Bone marrow aspirate smear; brightfield microscopy, 40× oil immersion:
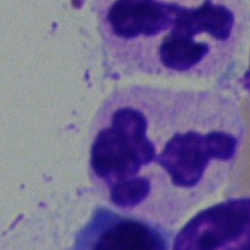Cell at the center identified as a segmented neutrophil.